Brightfield microscopy, 40× oil immersion. Bone marrow smear.
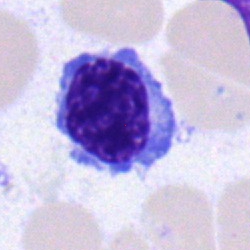 The morphological class is lymphocyte.